Single-cell crop; bone marrow aspirate smear: 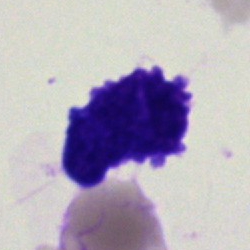The cell shown is a blast.